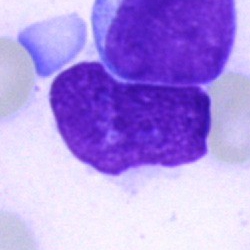 Cell type = blast.